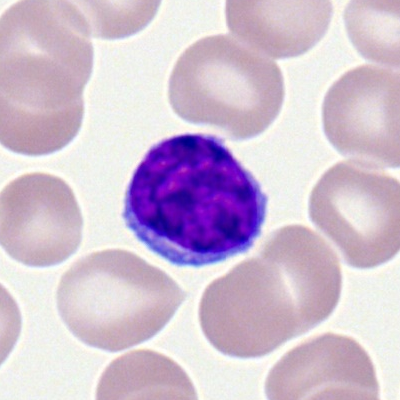 {"cell_type": "lymphocyte"}